Peripheral blood film:
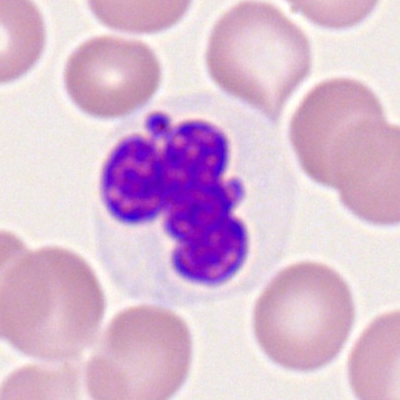
Impression → segmented neutrophil.